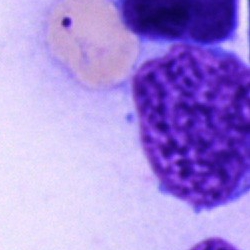

Bone marrow smear showing an artifact.